Brightfield microscopy, 40× oil immersion; bone marrow smear; single-cell crop:
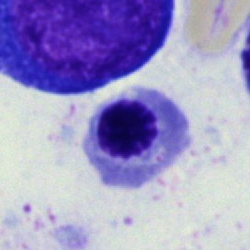

An erythroblast.